Bone marrow aspirate smear. Brightfield, 40× oil-immersion objective
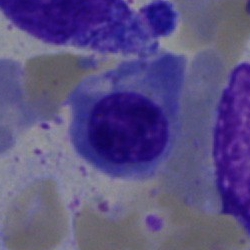Classification — nucleated red cell.